Bone marrow aspirate smear. Brightfield, 40× oil-immersion objective.
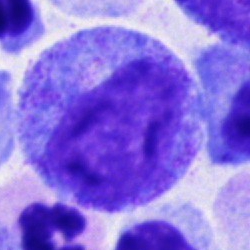Showing a promyelocyte.